Bone marrow smear. MGG-stained
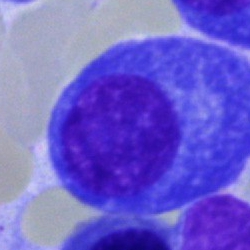 The classification is plasmacyte.